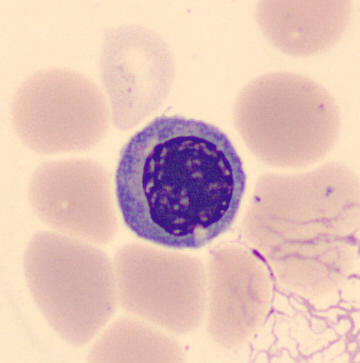 Preparation: Peripheral blood smear. Morphology consistent with a normoblast.